Bone marrow smear · 250 by 250 pixels
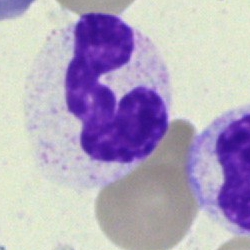Q: What cell is this?
A: Neutrophil (segmented).